Bone marrow smear: 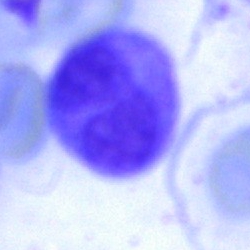
The cell shown is a neutrophil (segmented).